May-Grünwald-Giemsa/Pappenheim stain. Bone marrow smear: 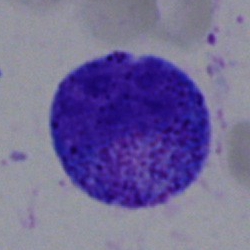

Cell at the center identified as a progranulocyte.